Bone marrow smear; 250×250; 40× objective, oil immersion: 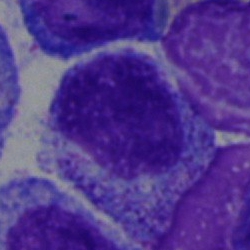A myelocyte.